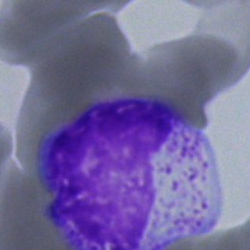
Single-cell crop from a bone marrow smear: myelocyte.